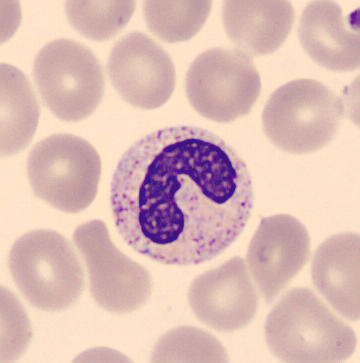Impression → neutrophil (band).